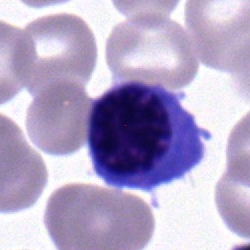Specimen: bone marrow smear.
Cell type: nucleated red cell.